Bone marrow smear:
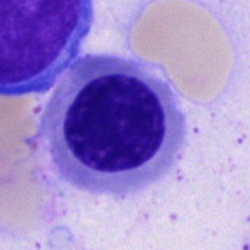 Specimen: bone marrow aspirate smear.
Cell type: erythroblast.
Lineage: erythroid.